Bone marrow aspirate smear
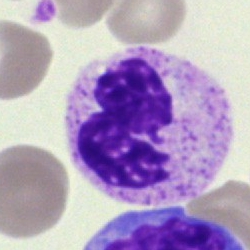
Specimen: bone marrow aspirate smear.
Classification: polymorphonuclear neutrophil.